Bone marrow aspirate smear:
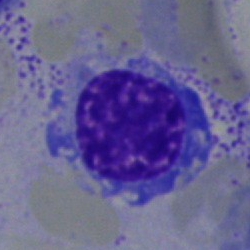 Nucleated red cell.